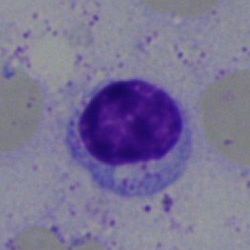The classification is lymphocyte.